Bone marrow smear.
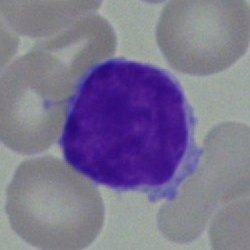
This is a lymphocyte.